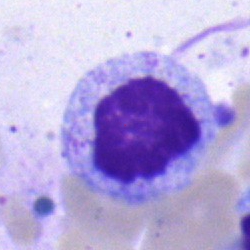
Bone marrow aspirate smear, cell at the center — myelocyte.